Romanowsky stain · cell of interest centered in the field · peripheral blood smear — 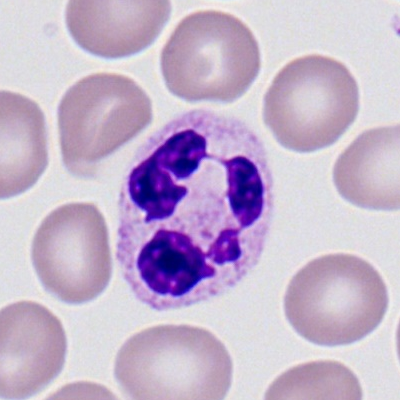
{"cell_type": "polymorphonuclear neutrophil"}